Bone marrow aspirate smear
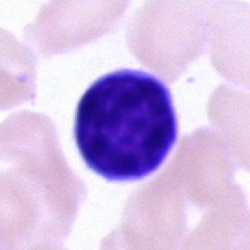
Q: What cell is this?
A: This is a lymphocyte.